400×400 px; peripheral blood film.
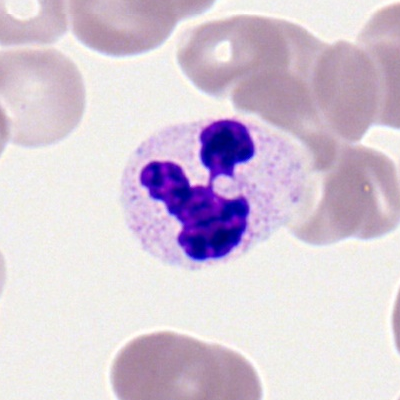 Classification: polymorphonuclear neutrophil.